Bone marrow aspirate smear:
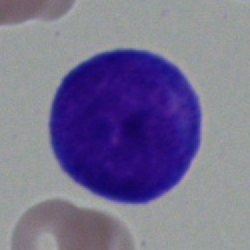
The cell type is blast cell.